Bone marrow smear — 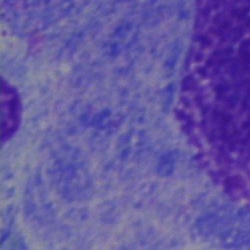 Cell type — artefact.